Image size 250×250. Bone marrow smear:
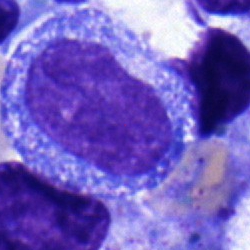

Showing a promyelocyte.